Bone marrow smear · 250×250
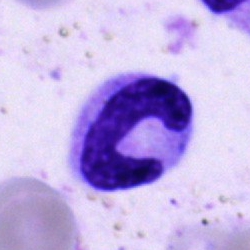 Impression → band-form neutrophil.